Bone marrow aspirate smear:
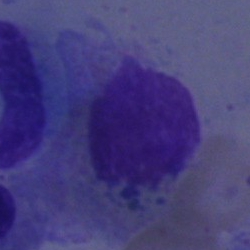 Q: What is shown here?
A: Artefact.